Peripheral blood smear.
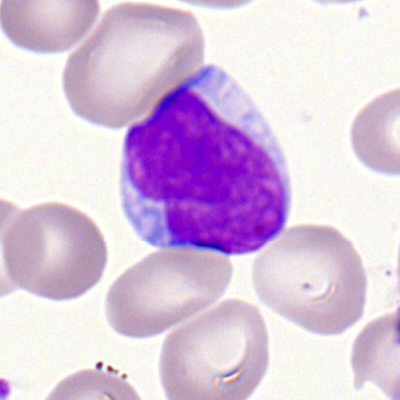
Q: What cell is this?
A: This is a myeloid blast.